Bone marrow smear · single-cell crop — 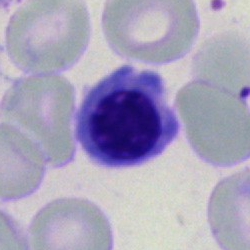

The morphological class is nucleated red cell.